Bone marrow aspirate smear: 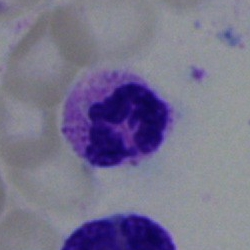
Showing a neutrophil (segmented).